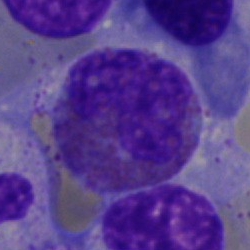

Morphology → eosinophilic granulocyte.